May-Grünwald-Giemsa/Pappenheim stain. Bone marrow aspirate smear
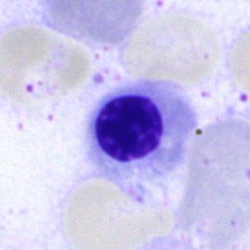Cell type: nucleated red blood cell.